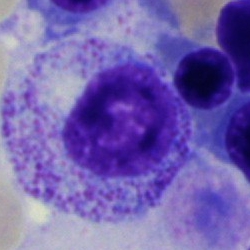

Specimen: bone marrow smear.
Cell type: myelocyte.